Bone marrow smear; May-Grünwald-Giemsa/Pappenheim stain: 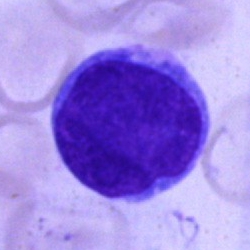
Specimen: bone marrow aspirate smear.
Cell: blast cell.